Bone marrow smear — 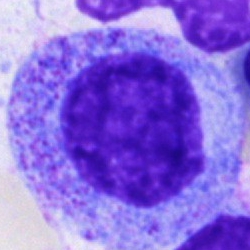Q: What type of cell is this?
A: Progranulocyte.